Bone marrow aspirate smear. May-Grünwald-Giemsa/Pappenheim stain:
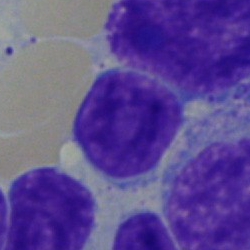

Classification = lymphocyte.